Bone marrow aspirate smear.
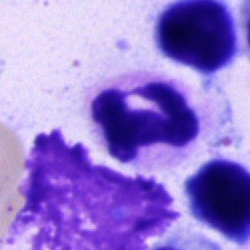 Q: What type of cell is this?
A: This is a segmented neutrophil.